400×400 px. Peripheral blood smear. Cropped around one cell: 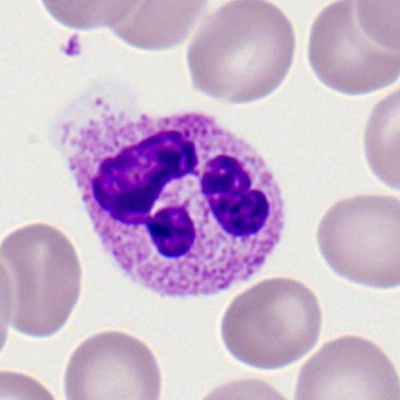

This is a segmented neutrophil.